Cropped around one cell; bone marrow smear: 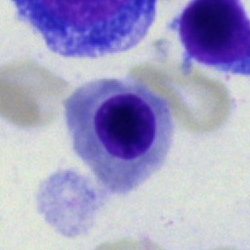

Cell: erythroblast.